Brightfield microscopy, 40× oil immersion. Bone marrow aspirate smear. Field centered on one cell.
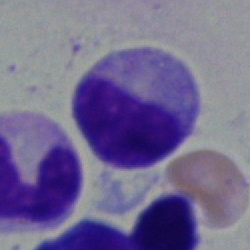 Morphology consistent with a myelocyte.